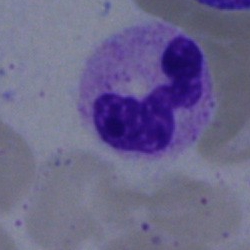

Q: What is the morphological classification of this cell?
A: A polymorphonuclear neutrophil.